Bone marrow smear: 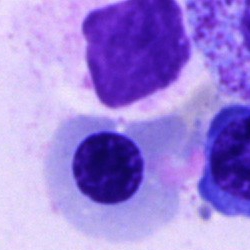This is a nucleated red blood cell.